Bone marrow smear: 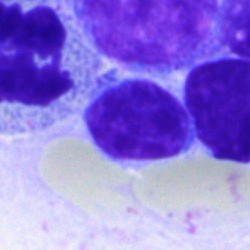{"cell_type": "lymphocyte"}